Bone marrow aspirate smear; 250×250:
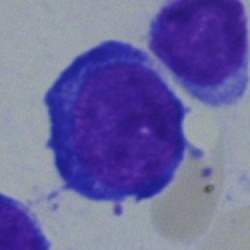 Morphology consistent with a proerythroblast.